Bone marrow smear — 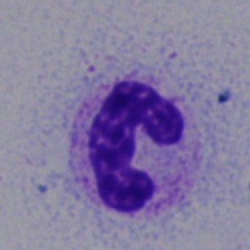

Q: Which cell type is shown here?
A: This is a segmented neutrophil.